Bone marrow smear:
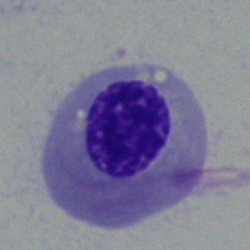

The cell type is normoblast.